Bone marrow smear
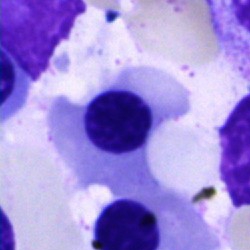Classification = normoblast.